Bone marrow smear
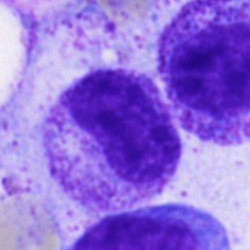

Morphological class: metamyelocyte.